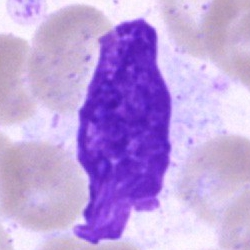
Specimen: bone marrow aspirate smear.
Morphological class: artifact.